Bone marrow aspirate smear. Image size 250×250. Brightfield microscopy, 40× oil immersion.
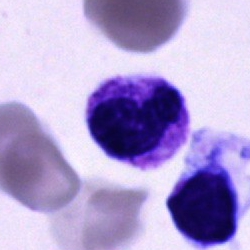

Q: What cell is this?
A: This is a neutrophil (segmented).